Peripheral blood film — 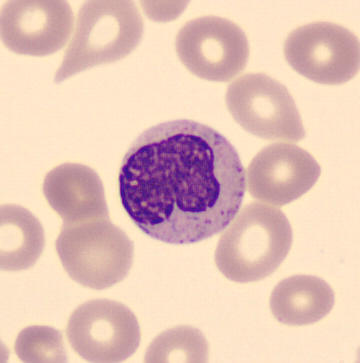 Specimen: peripheral blood film.
Morphological class: metamyelocyte.